Bone marrow smear — 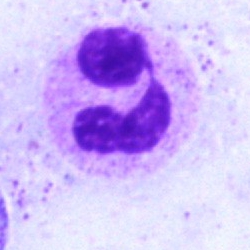

Specimen: bone marrow aspirate smear.
Classification: segmented neutrophil.
Lineage: myeloid.